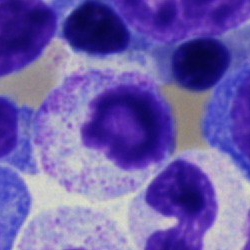

{"cell_type": "myelocyte", "lineage": "myeloid"}